May-Grünwald-Giemsa stain; bone marrow aspirate smear
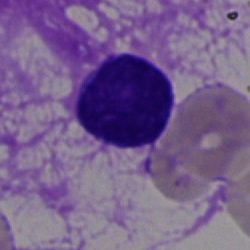
This is an artifact.